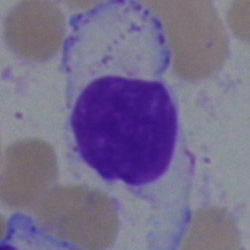Morphological class = artefact.